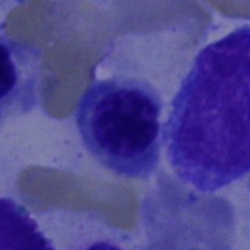Specimen: bone marrow smear.
Cell type: nucleated red cell.
Lineage: erythroid.